Bone marrow smear: 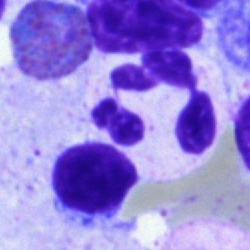
Specimen: bone marrow aspirate smear.
Cell type: neutrophil (segmented).
Lineage: myeloid.